Brightfield microscopy, 40× oil immersion. Bone marrow aspirate smear:
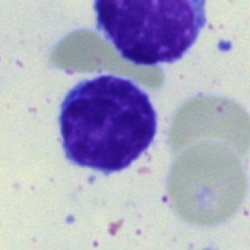 Specimen: bone marrow aspirate smear.
Cell: lymphocyte.